Bone marrow smear. 40× oil immersion: 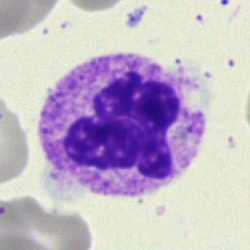

Morphology consistent with a neutrophil (segmented).